250 by 250 pixels · bone marrow smear · field centered on one cell.
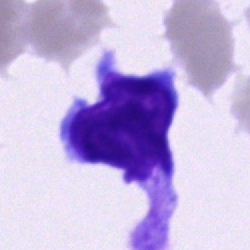{"cell_type": "blast"}